Pappenheim-stained; bone marrow smear: 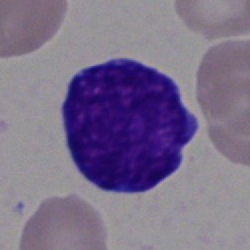
Cell type: blast.